Bone marrow aspirate smear — 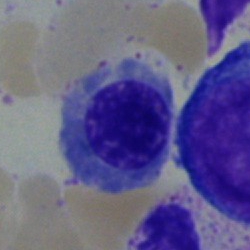

Classification = normoblast.